40× oil immersion; cropped around one cell; bone marrow aspirate smear.
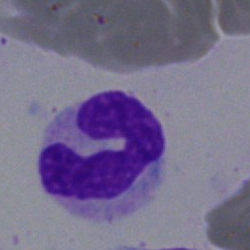 Morphology → neutrophil (segmented).